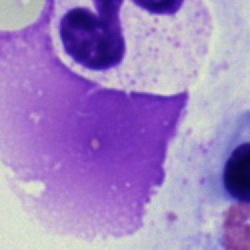
Impression — artefact.